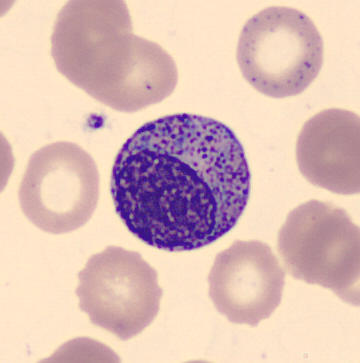
Identified as a myelocyte.
Image: Peripheral blood film.